Bone marrow aspirate smear. 250×250 — 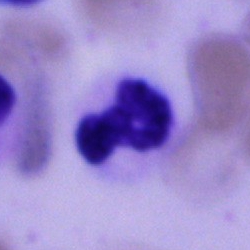

Q: Identify the cell.
A: This is a neutrophil (segmented).